Brightfield, 40× oil-immersion objective; bone marrow smear:
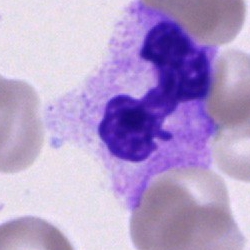Q: Which cell type is shown here?
A: It is a neutrophil (segmented).